Bone marrow aspirate smear — 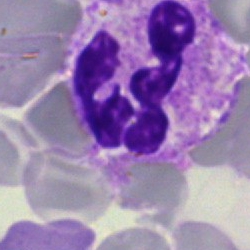 Classification = polymorphonuclear neutrophil.